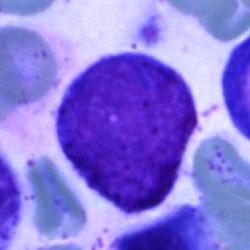

Single-cell crop from a bone marrow smear: unidentifiable cell.